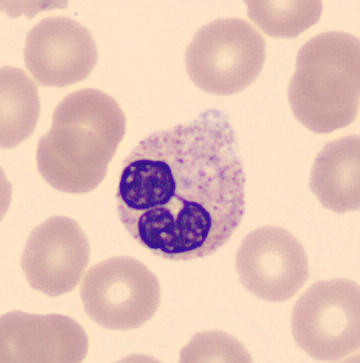

Morphology consistent with a neutrophil (segmented).